Bone marrow aspirate smear: 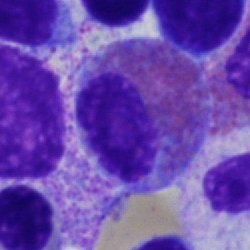 This is an eosinophil.